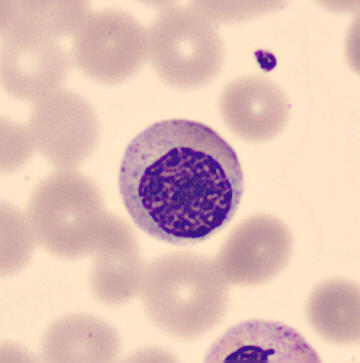 Cell at the center identified as a myelocyte. Peripheral blood smear · CellaVision DM96 · cropped around one cell.